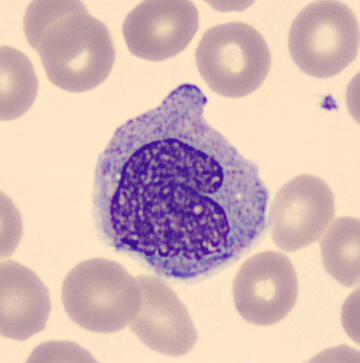 Image: Peripheral blood film.
The cell is monocyte.